Cell of interest centered in the field. Bone marrow aspirate smear
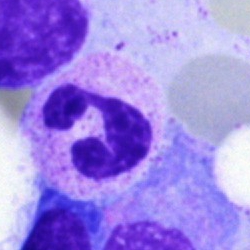Specimen: bone marrow smear.
Classification: polymorphonuclear neutrophil.